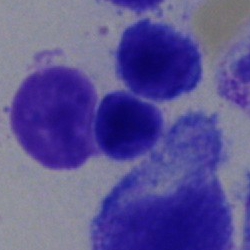Q: What is the morphological classification of this cell?
A: It is a lymphocyte.